Bone marrow smear.
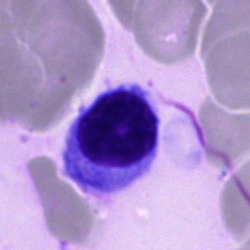

Specimen: bone marrow smear.
Cell: lymphocyte.
Lineage: lymphoid.